May-Grünwald-Giemsa stain; bone marrow smear; 250 by 250 pixels
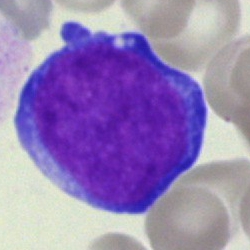
The morphological class is pronormoblast.